Bone marrow aspirate smear:
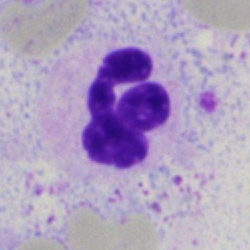Neutrophil (segmented).